Single-cell crop · bone marrow smear.
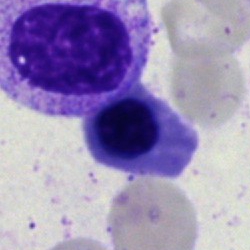Morphology consistent with a normoblast.